Bone marrow smear:
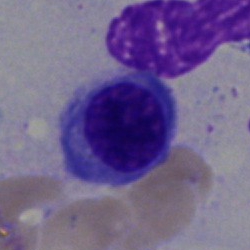
Specimen: bone marrow aspirate smear.
Morphological class: erythroblast.
Lineage: erythroid.